Bone marrow aspirate smear · 40× oil immersion: 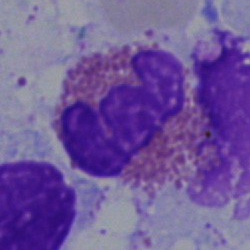
Specimen: bone marrow aspirate smear.
Cell: eosinophil.
Lineage: myeloid.